Pappenheim-stained · bone marrow smear: 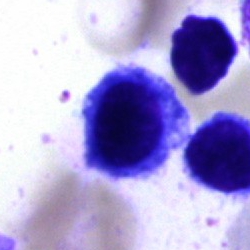
{"cell_type": "nucleated red blood cell", "lineage": "erythroid"}